Peripheral blood smear; 360×363: 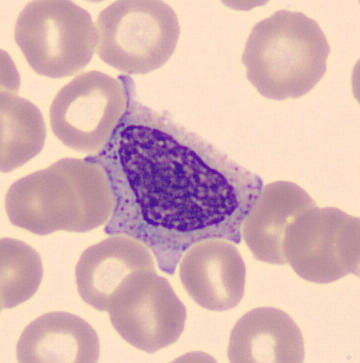 Classification = myelocyte.